Bone marrow aspirate smear.
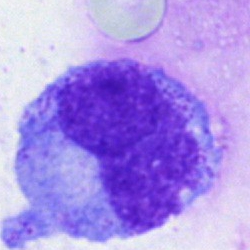The cell shown is a metamyelocyte.